Bone marrow smear: 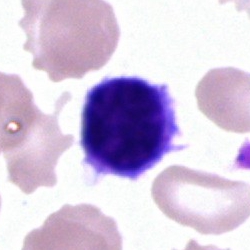Impression → lymphocyte.